Peripheral blood smear.
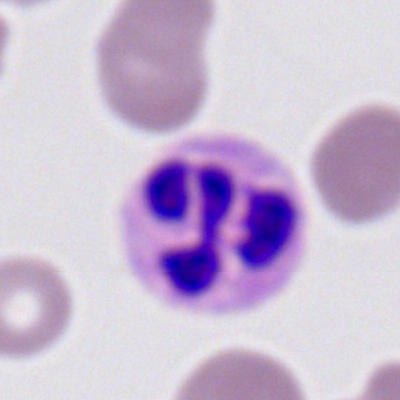Specimen: peripheral blood film.
Cell type: polymorphonuclear neutrophil.